40× objective, oil immersion; bone marrow smear
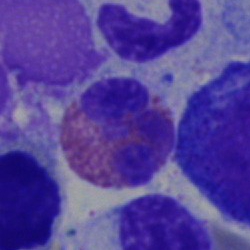 Morphology consistent with an eosinophilic granulocyte.